250×250 px. Bone marrow smear:
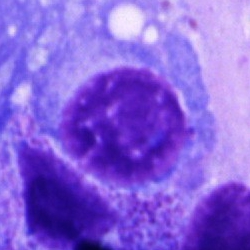 Morphology — plasmacyte.